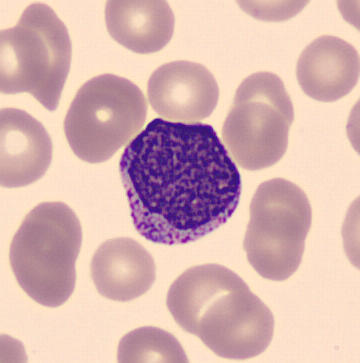 Acquisition: Automated cell imaging (CellaVision DM96) · peripheral blood film · 360 by 363 pixels. Q: What type of cell is this?
A: Myelocyte.